Bone marrow aspirate smear — 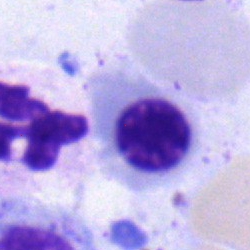

Q: What is the morphological classification of this cell?
A: An erythroblast.